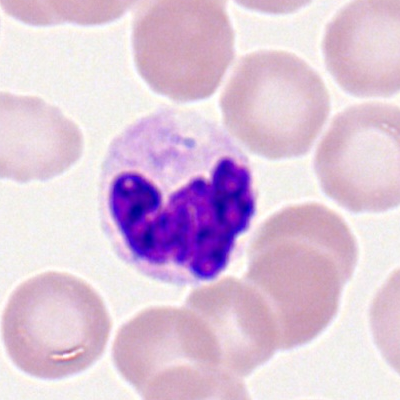Morphology — neutrophil (segmented).